Bone marrow smear; May-Grünwald-Giemsa/Pappenheim stain
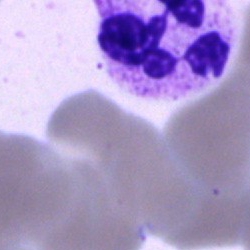
Specimen: bone marrow smear.
Morphological class: segmented neutrophil.
Lineage: myeloid.